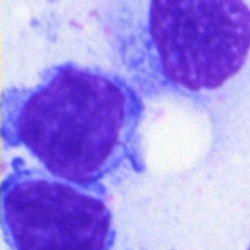

Morphology consistent with a lymphocyte.